Bone marrow smear. 40× objective, oil immersion
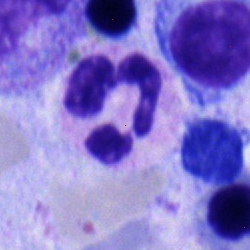

Q: What cell is this?
A: This is a segmented neutrophil.